Bone marrow smear:
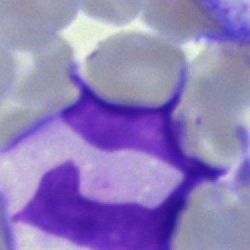

Morphological class — artefact.